Peripheral blood film. Cropped around one cell
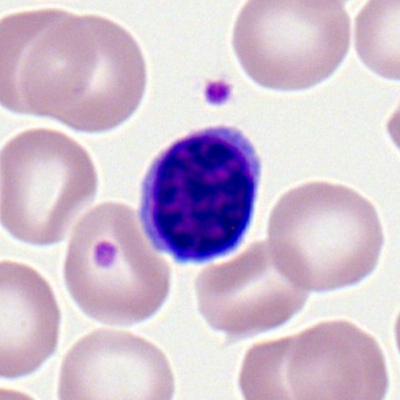

Showing a lymphocyte.